Peripheral blood smear; 400×400 px: 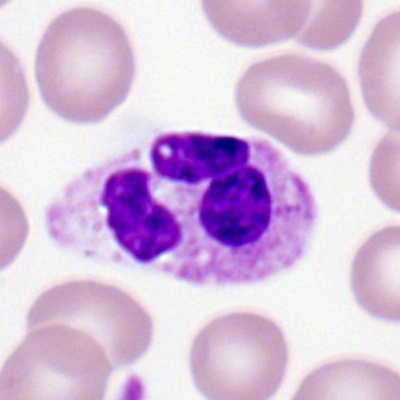 Q: What is the morphological classification of this cell?
A: It is a segmented neutrophil.